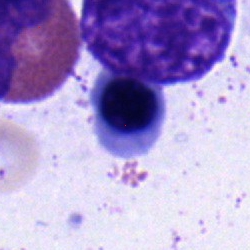 Q: What is the morphological classification of this cell?
A: Nucleated red blood cell.